Bone marrow smear:
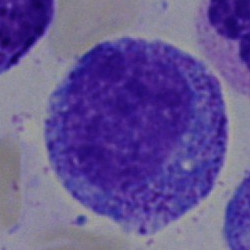
Morphology consistent with a progranulocyte.